May-Grünwald-Giemsa stain; bone marrow smear; 250×250: 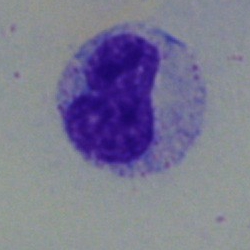
Q: What is shown here?
A: This is a metamyelocyte.